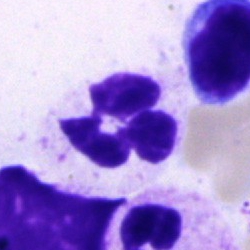
Q: Identify the cell.
A: It is a polymorphonuclear neutrophil.